Bone marrow aspirate smear: 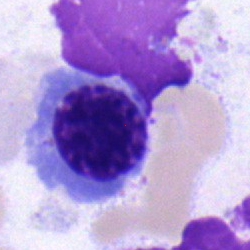
{"cell_type": "nucleated red blood cell", "lineage": "erythroid"}